Single-cell crop; peripheral blood film — 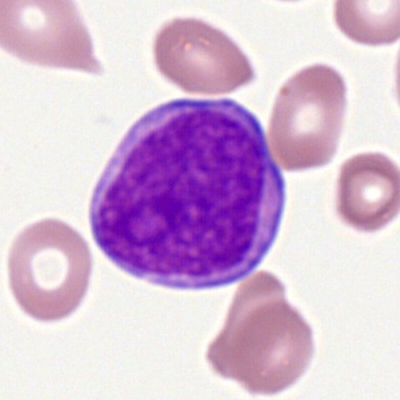{"cell_type": "myeloblast", "lineage": "myeloid"}